250×250 px; bone marrow smear; cropped around one cell
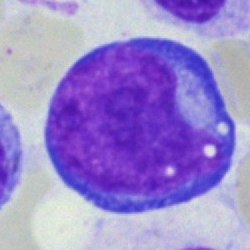
Showing a proerythroblast.